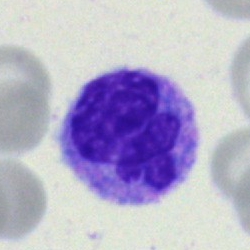Impression — monocyte.